Bone marrow smear: 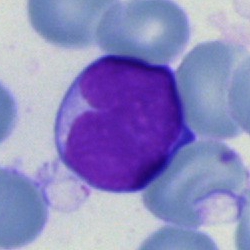 Q: What cell is this?
A: Lymphocyte.